Bone marrow smear:
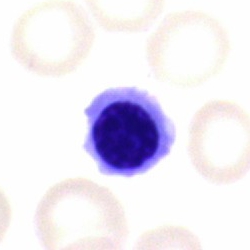

Impression → nucleated red blood cell.